Field centered on one cell · bone marrow smear · May-Grünwald-Giemsa stain:
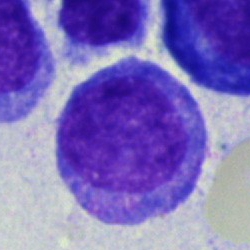
Q: What is the morphological classification of this cell?
A: It is a progranulocyte.